MGG-stained. Bone marrow aspirate smear: 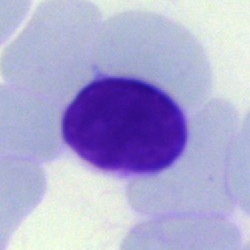

The cell type is artifact.